Bone marrow aspirate smear: 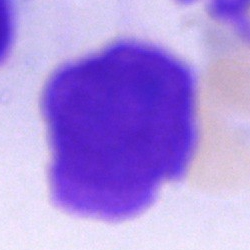

Morphology consistent with an artifact.